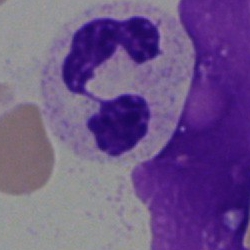 Morphological class — polymorphonuclear neutrophil.